Bone marrow aspirate smear — 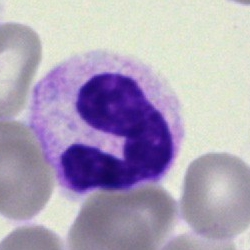 Morphological class = neutrophil (segmented).